Bone marrow aspirate smear; brightfield, 40× oil-immersion objective; image size 250×250 — 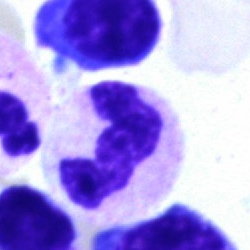

{"cell_type": "neutrophil (segmented)", "lineage": "myeloid"}